Bone marrow smear: 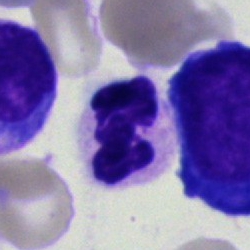

Morphology consistent with a neutrophil (segmented).